Bone marrow smear:
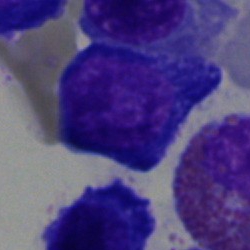 The classification is normoblast.